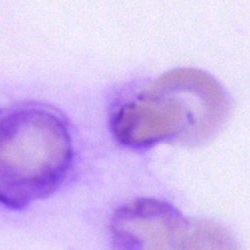Q: What is shown here?
A: An artefact.